250 by 250 pixels · 40× objective, oil immersion · bone marrow aspirate smear
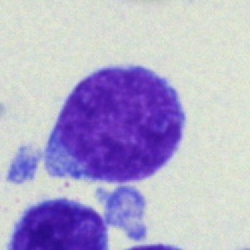

{"cell_type": "blast"}